Image size 250×250. Bone marrow smear:
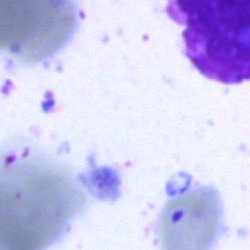

The cell type is artefact.